MGG-stained. Bone marrow aspirate smear.
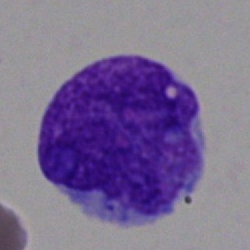Classification — blast cell.